40× objective, oil immersion; bone marrow aspirate smear — 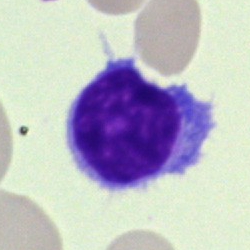Morphological class: lymphocyte.